Bone marrow aspirate smear
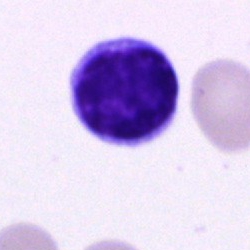Cell — lymphocyte.